Bone marrow smear · May-Grünwald-Giemsa/Pappenheim stain · 250×250 px: 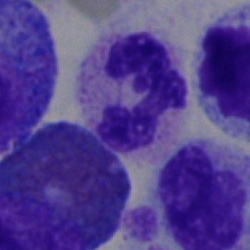
Cell type: neutrophil (segmented).